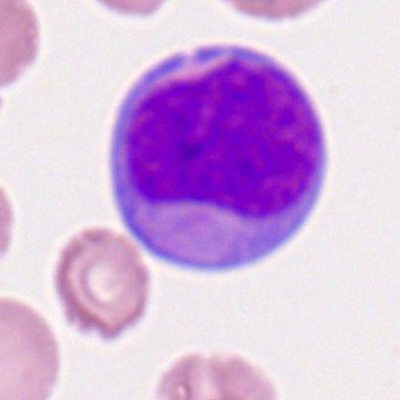

Morphology — myeloid blast.